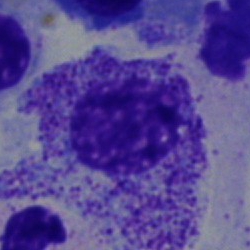Q: Identify the cell.
A: Myelocyte.